Bone marrow aspirate smear. 250×250
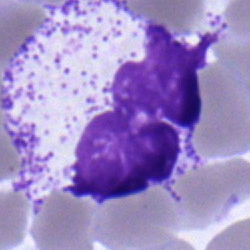{"cell_type": "segmented neutrophil"}